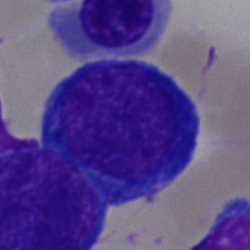A nucleated red cell on a bone marrow smear.